Peripheral blood smear; 400×400:
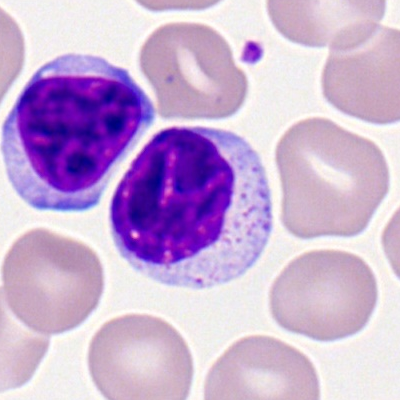

The cell shown is a typical lymphocyte.